Bone marrow aspirate smear — 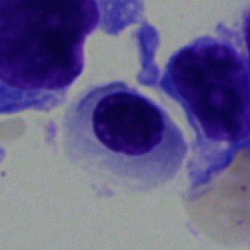
This is a nucleated red cell.